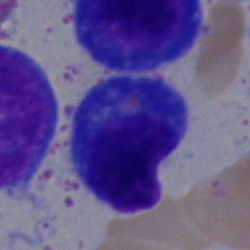

The cell type is plasmacyte.